Bone marrow smear.
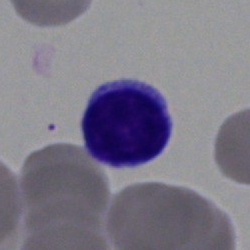Lymphocyte.